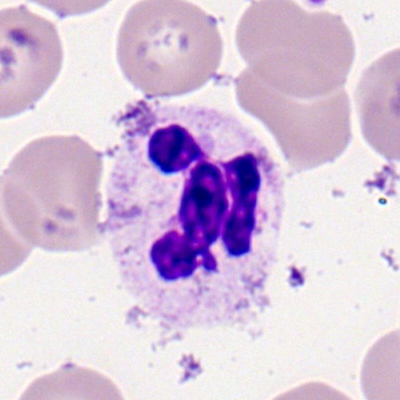Morphology — segmented neutrophil.